Bone marrow aspirate smear; brightfield, 40× oil-immersion objective; 250×250 px
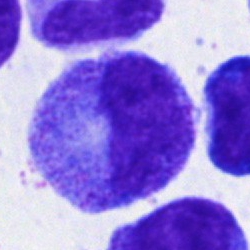

A promyelocyte.